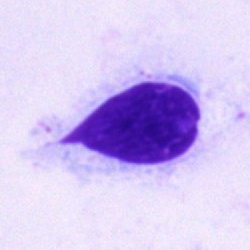

Bone marrow smear showing an artifact.